Image size 250×250 · bone marrow aspirate smear: 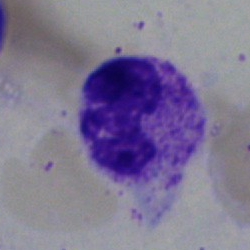
{"cell_type": "segmented neutrophil"}